Bone marrow smear — 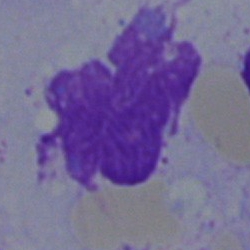
Q: What is shown here?
A: An artifact.